Cell of interest centered in the field. Bone marrow smear. May-Grünwald-Giemsa/Pappenheim stain
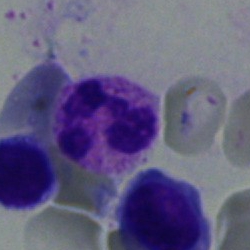Morphology consistent with a polymorphonuclear neutrophil.